Bone marrow smear — 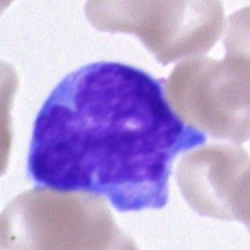Q: What cell is this?
A: It is an unidentifiable cell.